Bone marrow smear
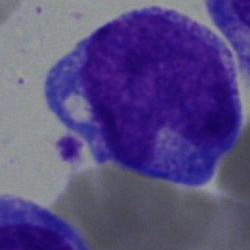 Q: What is the morphological classification of this cell?
A: Monocyte.